Brightfield, 40× oil-immersion objective; bone marrow smear — 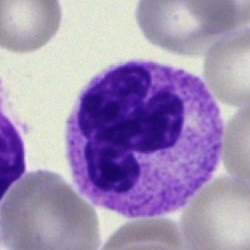 Cell at the center identified as a neutrophil (segmented).